Bone marrow aspirate smear · brightfield microscopy, 40× oil immersion:
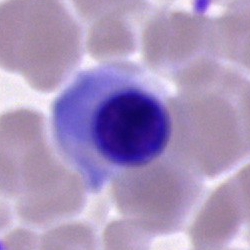

Specimen: bone marrow smear.
Morphological class: erythroblast.
Lineage: erythroid.